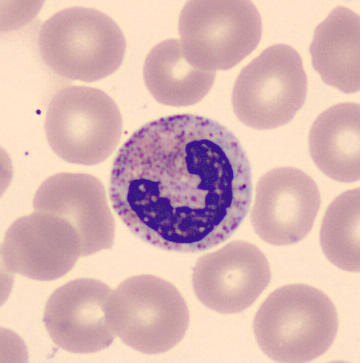This is a polymorphonuclear neutrophil.

Acquisition: Peripheral blood smear. MGG-stained.